May-Grünwald-Giemsa stain · 40× objective, oil immersion · bone marrow aspirate smear:
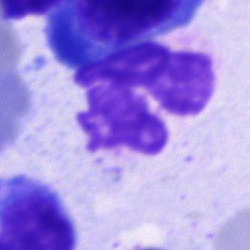 Cell: artefact.